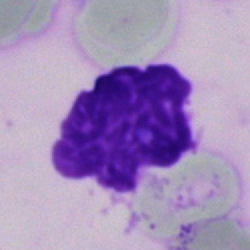

Impression — artifact.